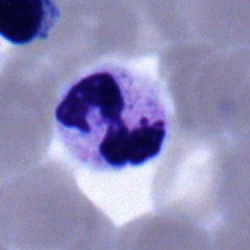

Cell type: segmented neutrophil.